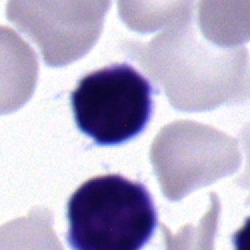

Bone marrow smear showing a lymphocyte.